Bone marrow smear. 250 by 250 pixels
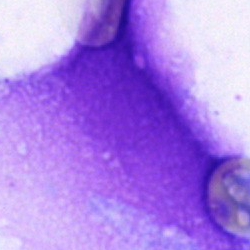

Morphology → artifact.